100× oil immersion, 14.14 px/µm · peripheral blood smear.
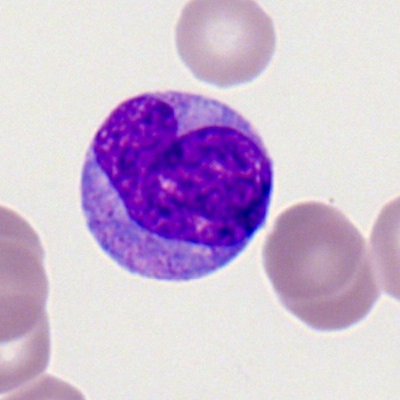Cell at the center identified as a monocyte.